Bone marrow smear: 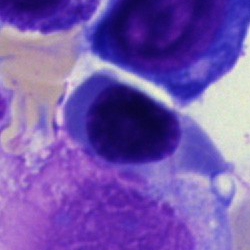
Normoblast.